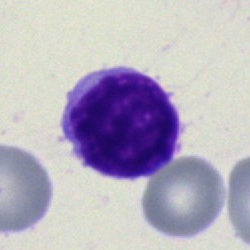 Specimen: bone marrow aspirate smear.
Classification: lymphocyte.
Lineage: lymphoid.